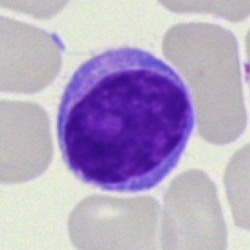 Q: Identify the cell.
A: Lymphocyte.